Bone marrow smear — 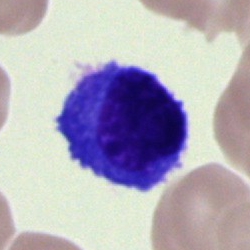
Showing a plasmacyte.